May-Grünwald-Giemsa/Pappenheim stain. Bone marrow smear — 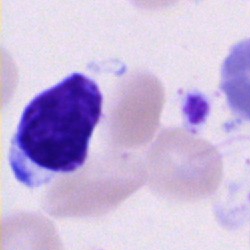

Q: Identify the cell.
A: Lymphocyte.